Peripheral blood film.
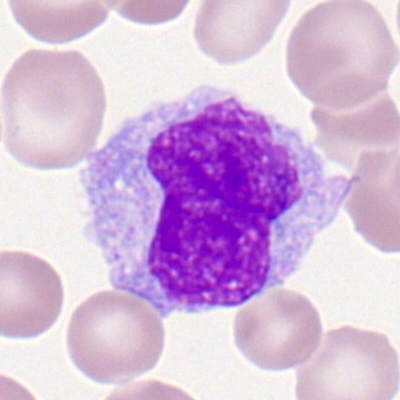Morphological class: monocyte.